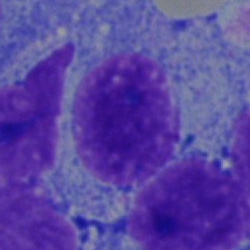

A plasmacyte.